40× oil immersion · bone marrow aspirate smear: 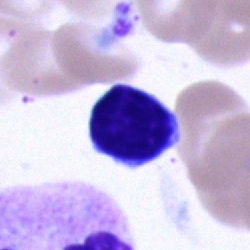This is a lymphocyte.